Bone marrow aspirate smear — 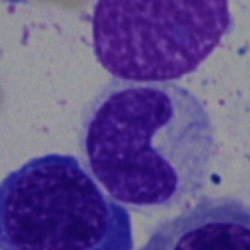
Q: What cell is this?
A: A band-form neutrophil.